Cell of interest centered in the field. Bone marrow smear.
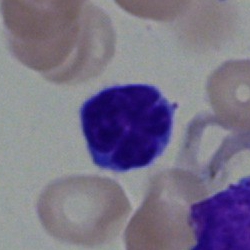
Morphology consistent with a lymphocyte.